40× oil immersion. Bone marrow smear — 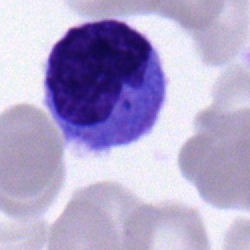
The cell is monocyte.